Bone marrow smear; image size 250×250:
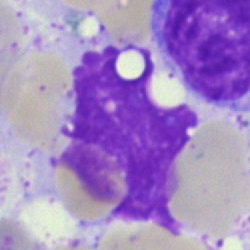
Showing an artifact.